Bone marrow aspirate smear.
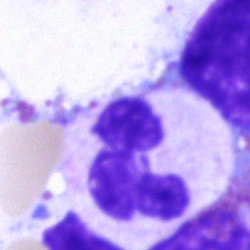

Showing a neutrophil (segmented).